Bone marrow smear. May-Grünwald-Giemsa/Pappenheim stain.
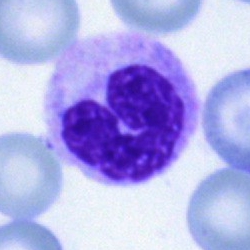 Cell type = polymorphonuclear neutrophil.